Bone marrow aspirate smear; 250×250 px:
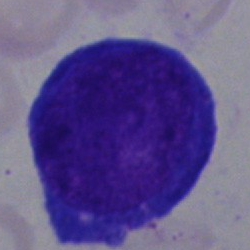 Morphological class — blast cell.